Bone marrow aspirate smear; single-cell crop:
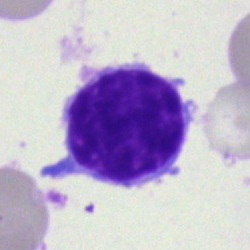 The cell shown is a lymphocyte.